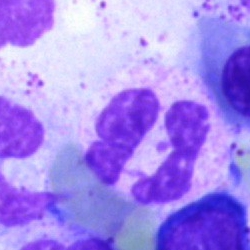

Cell: polymorphonuclear neutrophil.